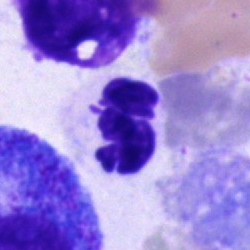 Impression — neutrophil (segmented).